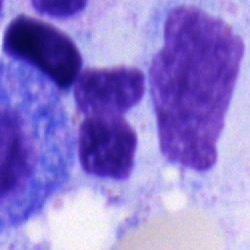 Specimen: bone marrow smear.
Cell: band-form neutrophil.
Lineage: myeloid.